Peripheral blood film; MGG stain:
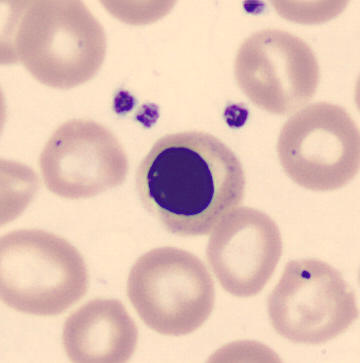
Q: What is the morphological classification of this cell?
A: Erythroblast.